Bone marrow smear · 250×250
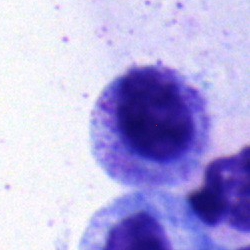

Specimen: bone marrow smear.
Cell type: myelocyte.